Bone marrow aspirate smear. Single-cell crop.
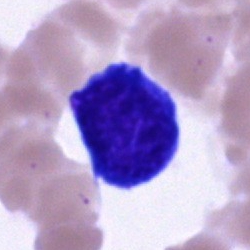The classification is unidentifiable cell.